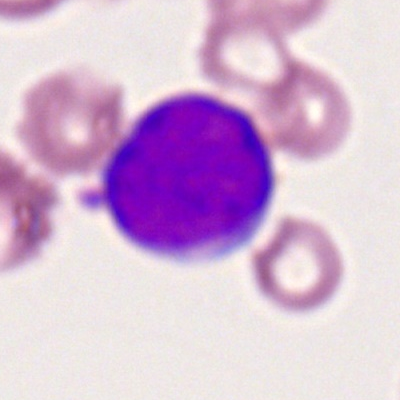Classification = myeloid blast.